Bone marrow aspirate smear.
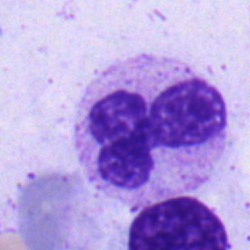Cell: polymorphonuclear neutrophil.